Bone marrow smear — 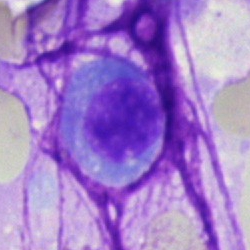Showing a normoblast.